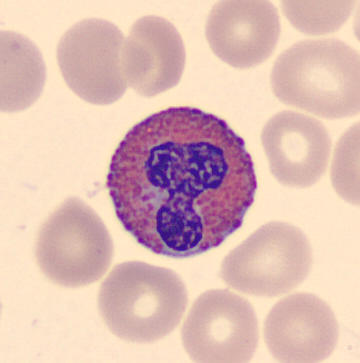

Specimen: peripheral blood smear.
Morphological class: eosinophilic granulocyte.
Lineage: myeloid.